Single-cell crop · bone marrow smear — 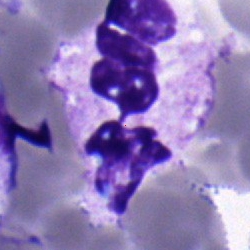

Showing a segmented neutrophil.